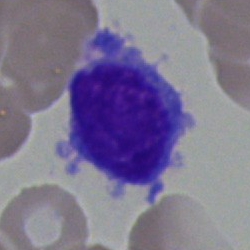 Cell type — plasma cell.